Bone marrow aspirate smear:
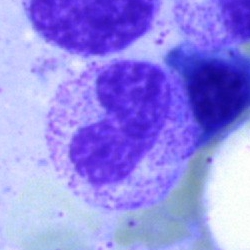
Q: Which cell type is shown here?
A: Stab cell.